Bone marrow aspirate smear
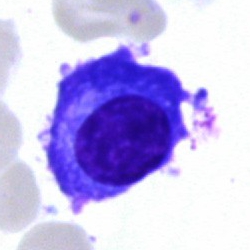
Cell — plasmacyte.